Peripheral blood smear.
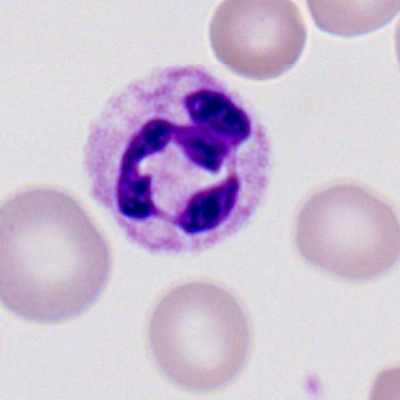Q: Which cell type is shown here?
A: Polymorphonuclear neutrophil.